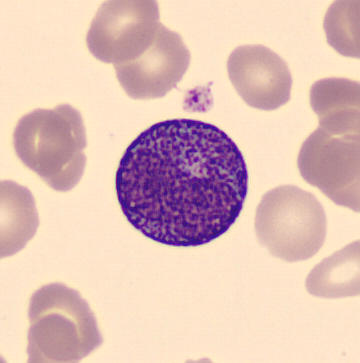Acquisition: Peripheral blood smear.
{"cell_type": "progranulocyte", "lineage": "myeloid"}